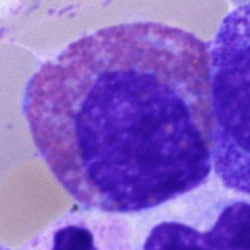 Impression → eosinophilic granulocyte.